250×250; brightfield microscopy, 40× oil immersion; bone marrow aspirate smear — 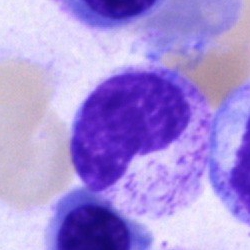{"cell_type": "metamyelocyte"}